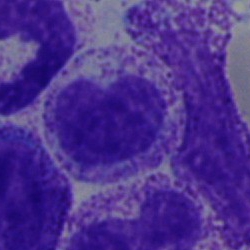 Specimen: bone marrow smear.
Cell type: metamyelocyte.
Lineage: myeloid.